Peripheral blood smear.
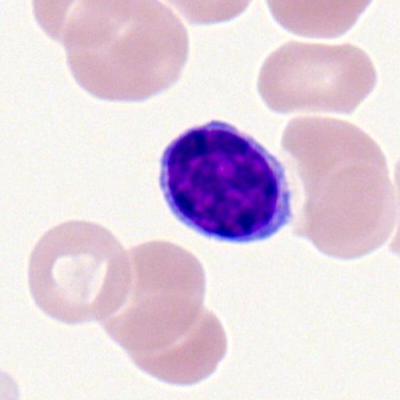 Cell at the center identified as a lymphocyte.